Bone marrow aspirate smear: 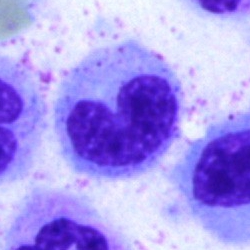
This is a band-form neutrophil.